40× oil immersion. Bone marrow aspirate smear — 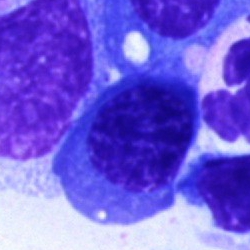
This is an erythroblast.